Bone marrow aspirate smear; May-Grünwald-Giemsa/Pappenheim stain:
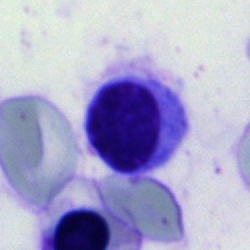Q: What is shown here?
A: A lymphocyte.